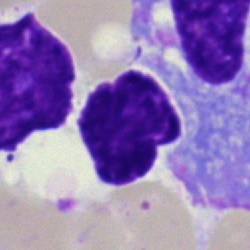

Bone marrow smear showing an artifact.